Peripheral blood smear: 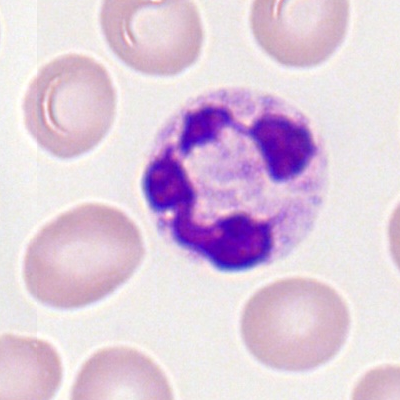

Specimen: peripheral blood film.
Morphological class: neutrophil (segmented).